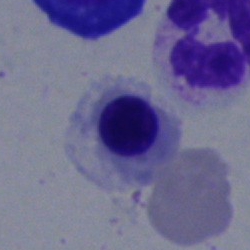 Specimen: bone marrow smear.
Cell: erythroblast.